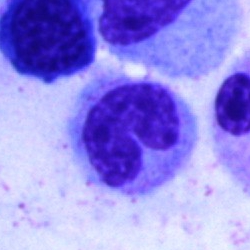
Specimen: bone marrow smear.
Cell: stab cell.